Bone marrow smear:
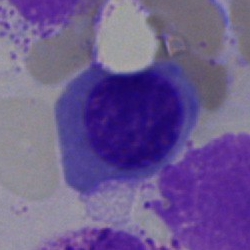
This is a nucleated red cell.